Cropped around one cell · bone marrow aspirate smear:
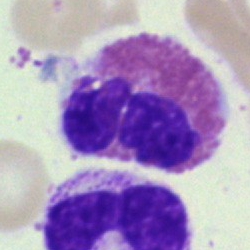 The cell shown is an eosinophilic granulocyte.